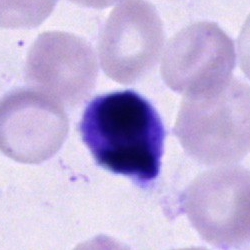
Morphological class: unidentifiable cell.